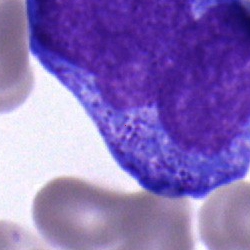 Cell = promyelocyte.